Pappenheim-stained · bone marrow smear.
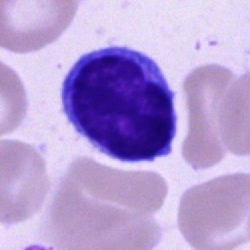Showing a lymphocyte.